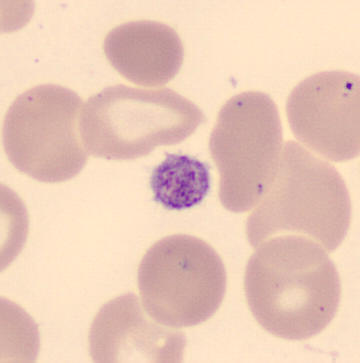
Thrombocyte.